Bone marrow aspirate smear. 250×250.
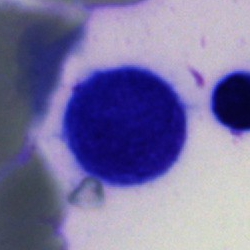

The classification is artefact.